Peripheral blood smear · cropped around one cell — 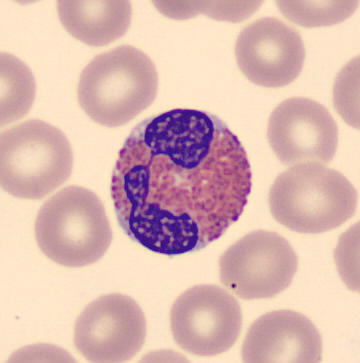
{"cell_type": "eosinophilic granulocyte", "lineage": "myeloid"}